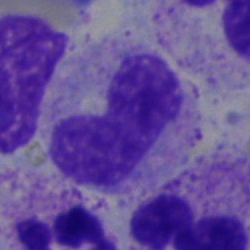Q: What type of cell is this?
A: A band neutrophil.